Single-cell crop; 250 by 250 pixels; bone marrow aspirate smear
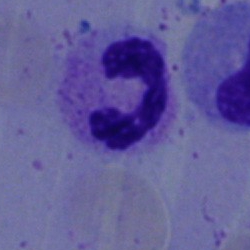Impression → band-form neutrophil.